Bone marrow smear; image size 250×250:
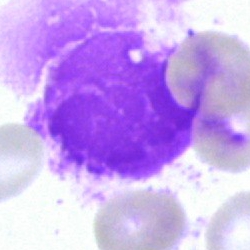 Impression → artifact.